Bone marrow aspirate smear
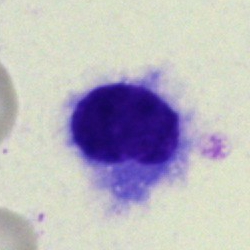The cell type is hairy cell.